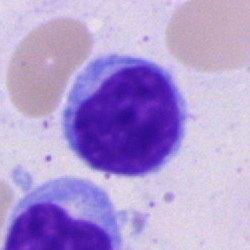A lymphocyte.